Bone marrow aspirate smear.
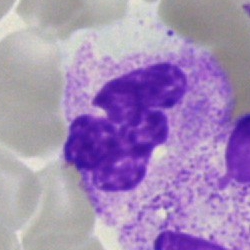
The cell shown is a neutrophil (segmented).